Bone marrow smear:
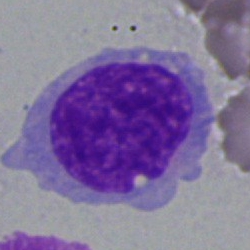This is a blast cell.